Bone marrow aspirate smear. 40× oil immersion: 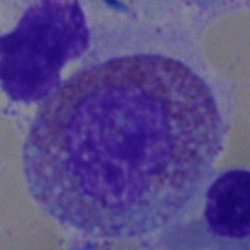Cell type: eosinophilic granulocyte.